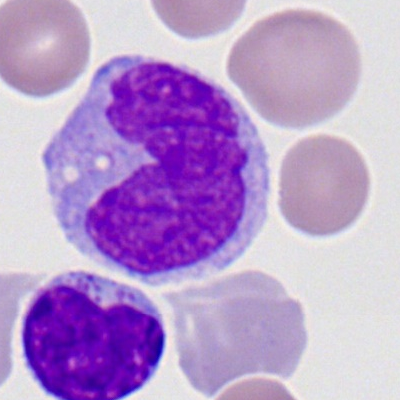

The cell is monocyte.